360 by 363 pixels. Peripheral blood film — 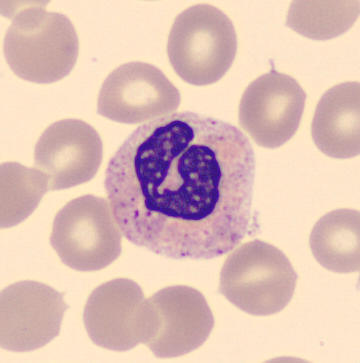

Specimen: peripheral blood film.
Classification: neutrophil (segmented).
Lineage: myeloid.